250 by 250 pixels. Brightfield, 40× oil-immersion objective. Bone marrow smear:
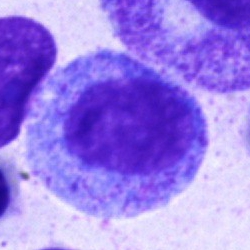

Classification: progranulocyte.